Single-cell crop · peripheral blood film
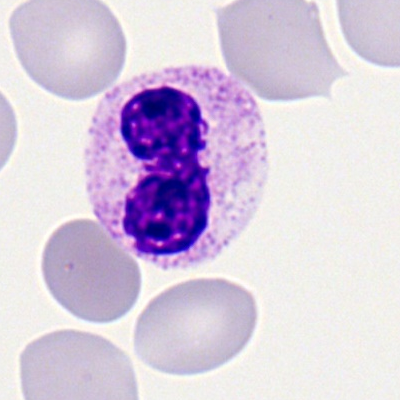{"cell_type": "polymorphonuclear neutrophil"}